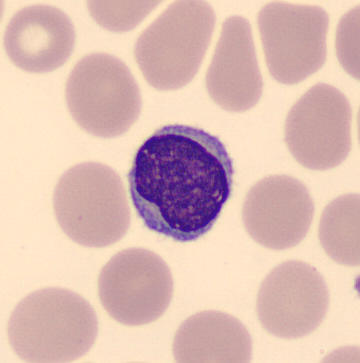Acquisition: Peripheral blood film.

Morphological class = lymphocyte.